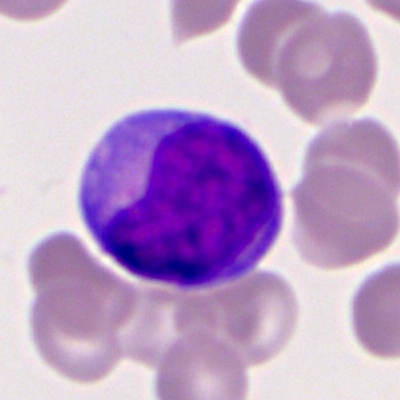

Cell — myeloid blast.